Bone marrow smear · 40× objective, oil immersion:
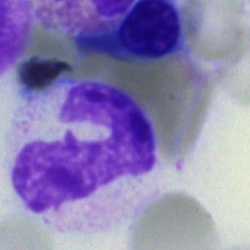 Showing a polymorphonuclear neutrophil.